May-Grünwald-Giemsa stain. Bone marrow smear. Field centered on one cell — 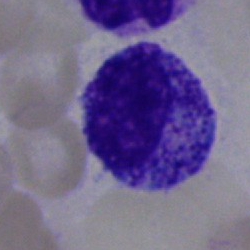Specimen: bone marrow smear.
Cell: progranulocyte.
Lineage: myeloid.